Bone marrow aspirate smear — 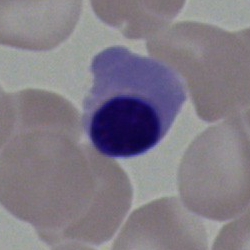 An erythroblast.